Bone marrow smear; May-Grünwald-Giemsa/Pappenheim stain: 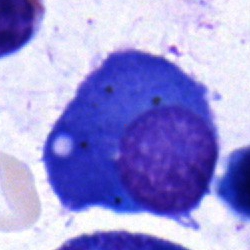

Impression — plasma cell.